Bone marrow smear:
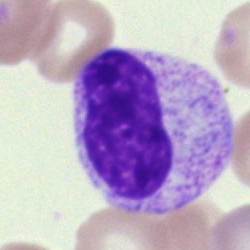
Cell type = myelocyte.